Bone marrow aspirate smear
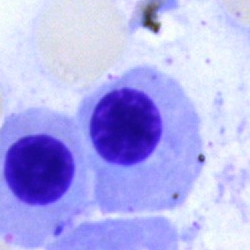Cell = erythroblast.